Bone marrow smear.
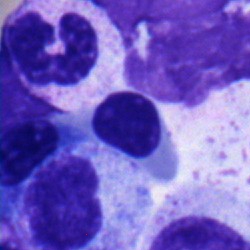 This is a segmented neutrophil.